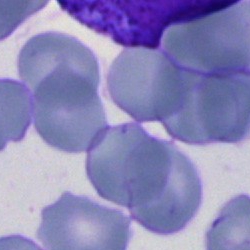
The cell type is artifact.